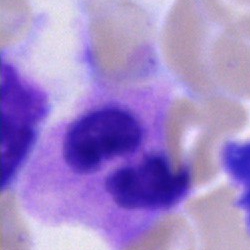Bone marrow smear showing a segmented neutrophil.